Bone marrow smear:
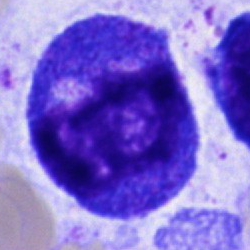 {"cell_type": "progranulocyte"}